Bone marrow aspirate smear: 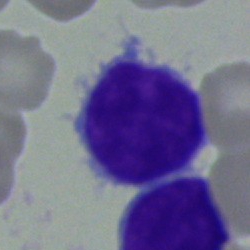

Q: What is the morphological classification of this cell?
A: This is a lymphocyte.